Bone marrow aspirate smear · 250×250 — 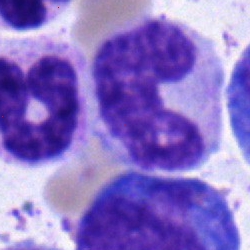 Showing a stab cell.